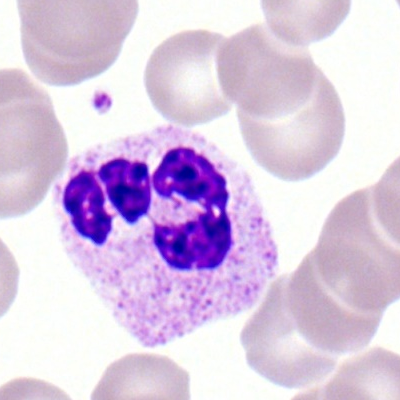Q: Identify the cell.
A: Neutrophil (segmented).